Bone marrow aspirate smear: 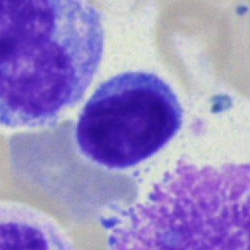 {"cell_type": "lymphocyte"}